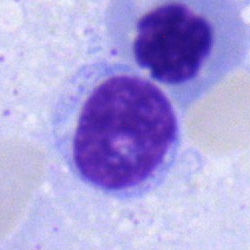

Q: What is shown here?
A: This is a lymphocyte.